Brightfield, 40× oil-immersion objective · bone marrow smear
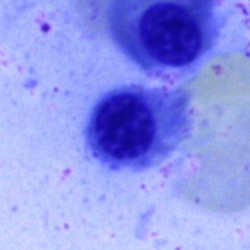

Cell: normoblast.